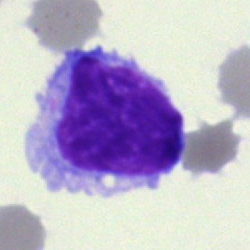 {"cell_type": "lymphocyte", "lineage": "lymphoid"}